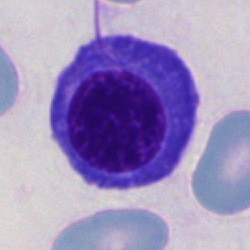
The cell type is nucleated red blood cell.